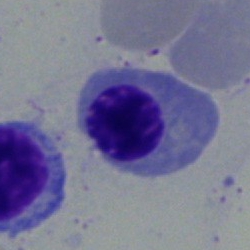

A normoblast.